May-Grünwald-Giemsa stain · bone marrow smear — 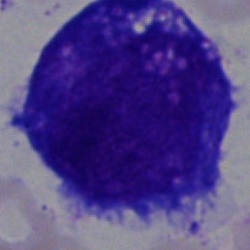 Cell type: blast.